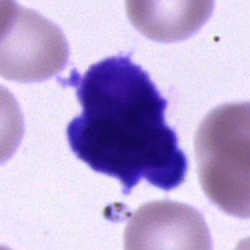Specimen: bone marrow smear.
Morphological class: unidentifiable cell.